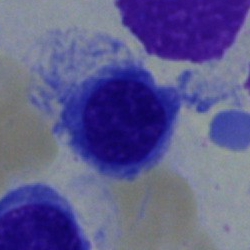
Impression — nucleated red blood cell.